Cell of interest centered in the field · bone marrow smear: 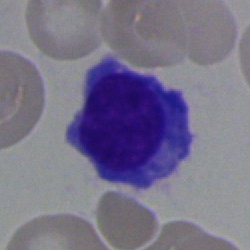Plasma cell.